Bone marrow aspirate smear — 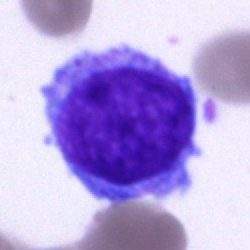 Q: Which cell type is shown here?
A: A blast.